Bone marrow smear:
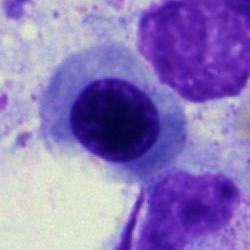 This is an erythroblast.